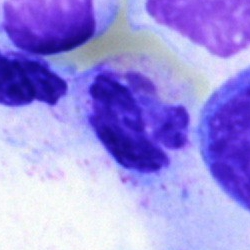

Bone marrow aspirate smear, cell at the center — polymorphonuclear neutrophil.